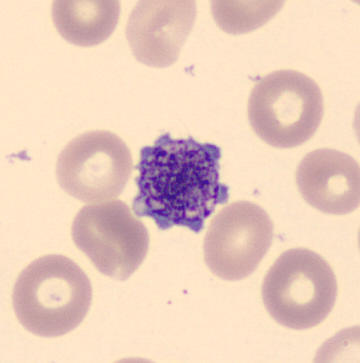Image: Peripheral blood film. 360×363.
Impression → platelet (thrombocyte).